Bone marrow smear. May-Grünwald-Giemsa/Pappenheim stain. Brightfield, 40× oil-immersion objective.
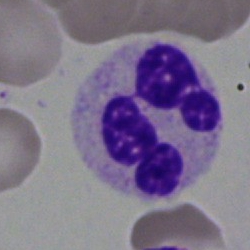
Polymorphonuclear neutrophil.